Romanowsky stain; peripheral blood film:
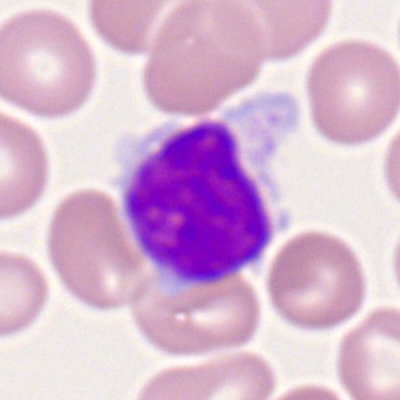
Q: What type of cell is this?
A: Typical lymphocyte.